Romanowsky-stained · peripheral blood film: 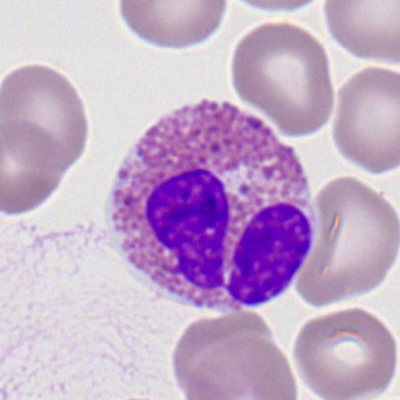
The cell shown is an eosinophil.